Bone marrow smear — 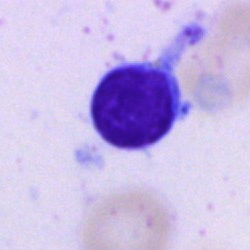
Q: Which cell type is shown here?
A: It is a lymphocyte.